Bone marrow smear:
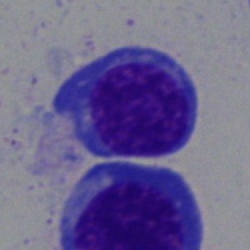
Impression → erythroblast.